Bone marrow smear; single-cell crop — 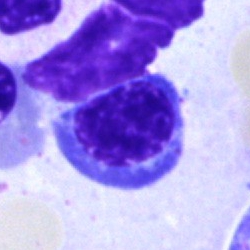Classification: nucleated red blood cell.